Bone marrow smear. May-Grünwald-Giemsa stain.
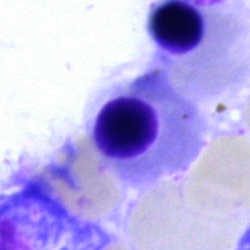

An erythroblast.